Bone marrow aspirate smear
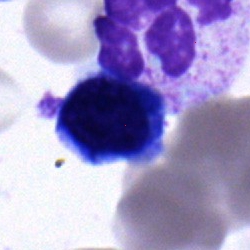

Lymphocyte.